Bone marrow smear
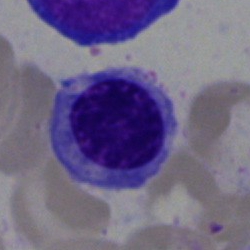This is a nucleated red blood cell.